Single-cell crop; bone marrow aspirate smear; 40× oil immersion:
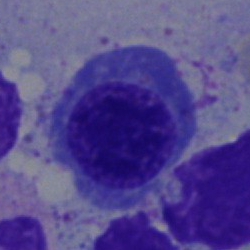 An erythroblast.